Bone marrow aspirate smear · single-cell crop — 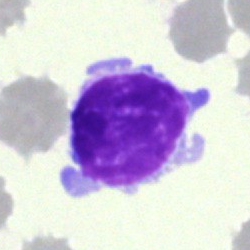 Morphology consistent with a lymphocyte.